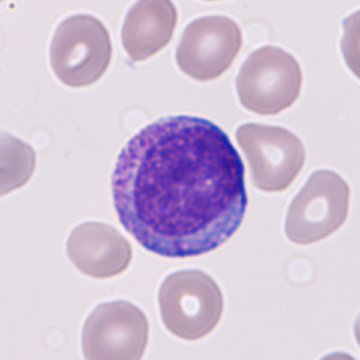

Granulocyte precursor.

360×360 px · peripheral blood smear.